Bone marrow smear — 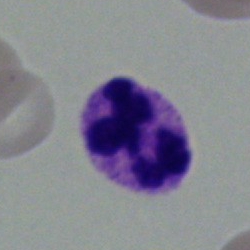 Showing a polymorphonuclear neutrophil.